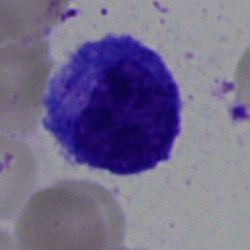 Morphological class = promyelocyte.